MGG-stained; bone marrow aspirate smear.
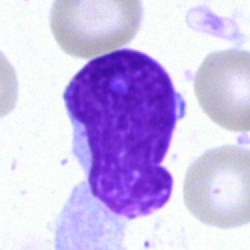

Q: What is shown here?
A: It is an artifact.